Bone marrow smear: 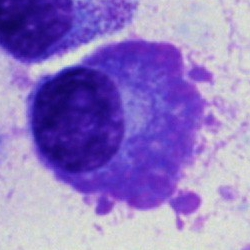Cell type = plasma cell.